250 by 250 pixels. Cropped around one cell. Bone marrow aspirate smear: 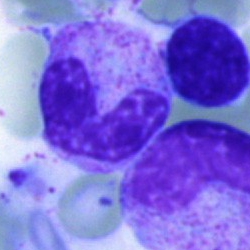 This is a neutrophil (band).